Bone marrow aspirate smear:
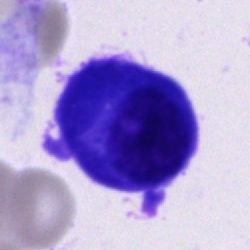
Specimen: bone marrow aspirate smear.
Cell type: plasmacyte.
Lineage: lymphoid.